Brightfield, 40× oil-immersion objective · bone marrow aspirate smear
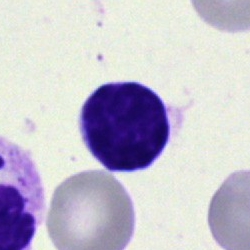Classification = lymphocyte.